Field centered on one cell · image size 250×250 · bone marrow smear:
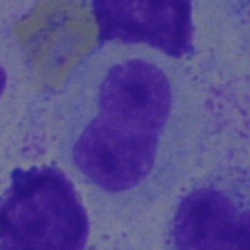 Metamyelocyte.